Bone marrow aspirate smear:
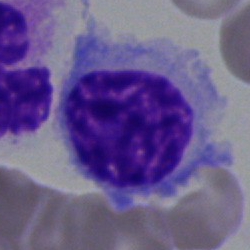
Q: What is shown here?
A: This is a hairy cell.